Cell of interest centered in the field · bone marrow aspirate smear
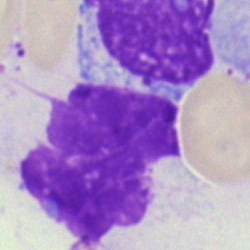Morphological class: artifact.